Bone marrow aspirate smear.
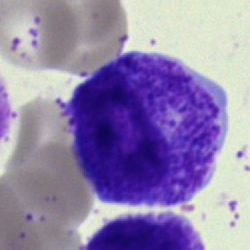

{"cell_type": "metamyelocyte"}